Bone marrow smear; brightfield, 40× oil-immersion objective; Pappenheim-stained.
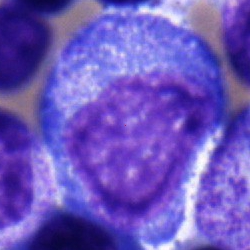

Morphological class = blast cell.